Bone marrow smear · MGG-stained: 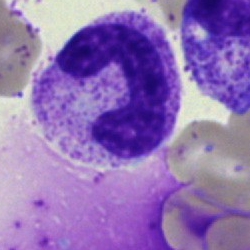
Band-form neutrophil.